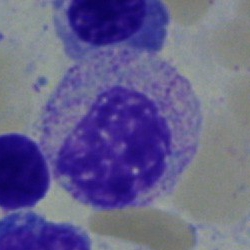

Cell — myelocyte.